Pappenheim-stained · bone marrow smear · 40× oil immersion
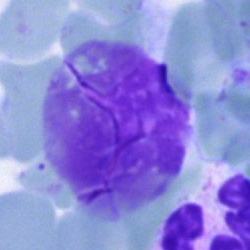
Classification = artifact.